Peripheral blood film:
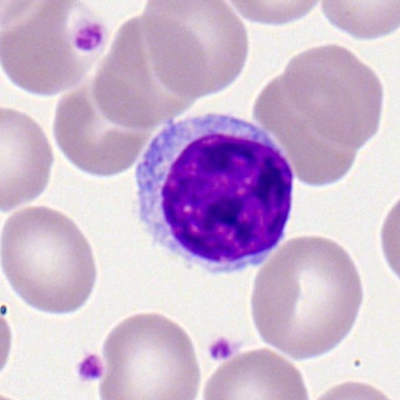
The classification is lymphocyte.